40× objective, oil immersion. Bone marrow smear
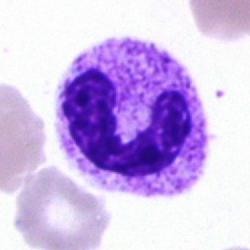 Morphological class = polymorphonuclear neutrophil.